Bone marrow aspirate smear; 40× objective, oil immersion.
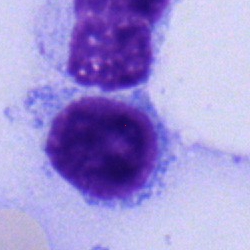

The cell type is lymphocyte.